Peripheral blood film.
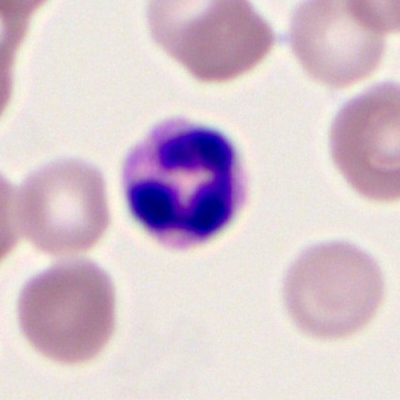{"cell_type": "segmented neutrophil"}